Cropped around one cell; bone marrow smear — 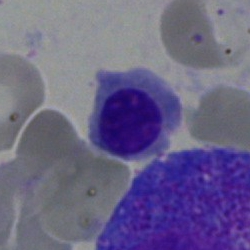This is a nucleated red cell.